Bone marrow smear
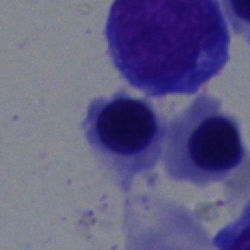

{"cell_type": "nucleated red blood cell"}